Bone marrow smear — 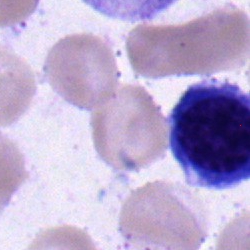

Cell = erythroblast.